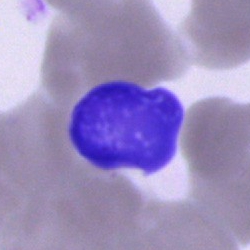 Morphology → artefact.